May-Grünwald-Giemsa stain; bone marrow aspirate smear.
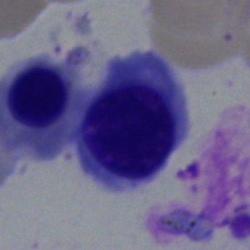
Nucleated red blood cell.